Field centered on one cell · bone marrow smear
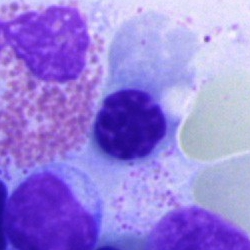{"cell_type": "artifact"}